Bone marrow smear
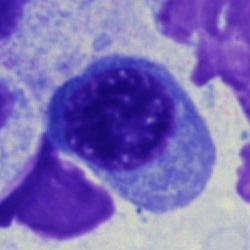Specimen: bone marrow smear.
Cell: nucleated red blood cell.